Bone marrow smear.
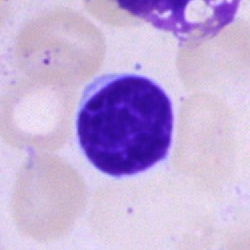 Morphological class = lymphocyte.